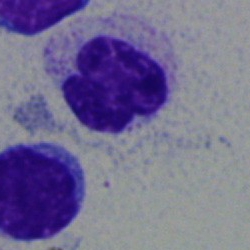The cell type is neutrophil (segmented).